Peripheral blood smear; image size 400×400.
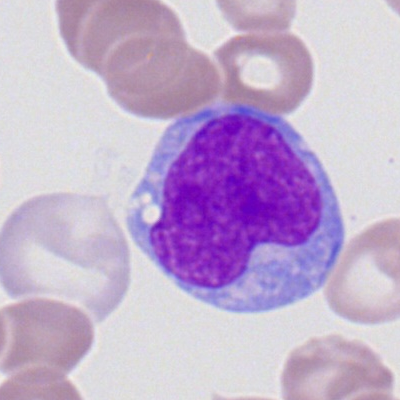

Morphology — myeloblast.